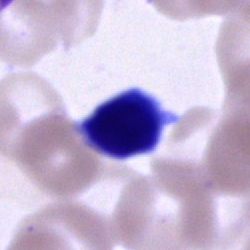
Bone marrow aspirate smear, cell at the center — unidentifiable cell.